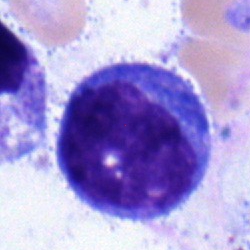
Monocyte.